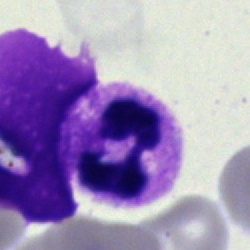Q: Identify the cell.
A: Segmented neutrophil.